Bone marrow aspirate smear:
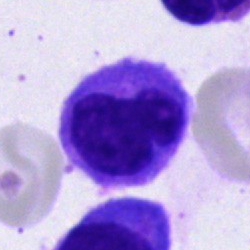

Cell type = monocyte.